Pappenheim-stained. Bone marrow aspirate smear:
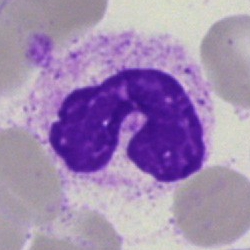
The classification is artefact.